Image size 250×250. Bone marrow aspirate smear.
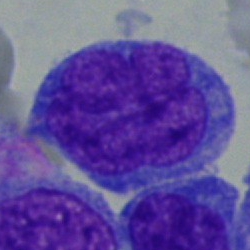Cell type = blast.